250 by 250 pixels. Bone marrow aspirate smear. May-Grünwald-Giemsa stain: 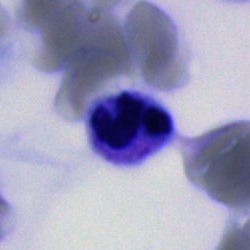
Morphology consistent with a segmented neutrophil.